Bone marrow smear. Pappenheim-stained.
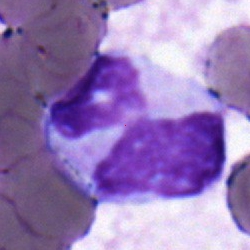

Q: What is the morphological classification of this cell?
A: Monocyte.